Bone marrow smear.
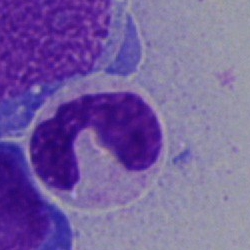Classification = neutrophil (segmented).